Single-cell crop. Bone marrow aspirate smear: 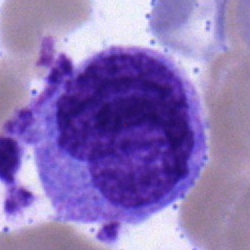
This is a blast.